Bone marrow smear. 250×250 px. 40× objective, oil immersion:
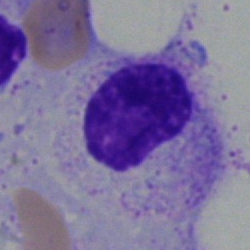Morphology — myelocyte.